Bone marrow smear: 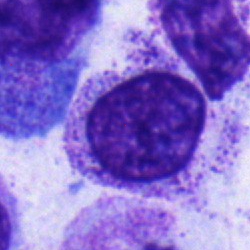

Morphology → myelocyte.